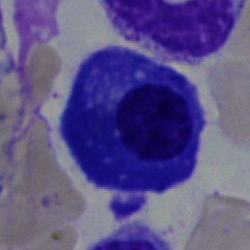 Cell: plasmacyte.